Bone marrow aspirate smear.
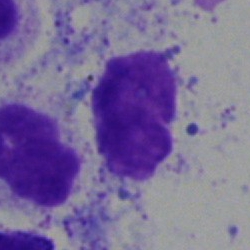
Morphological class — artifact.